Bone marrow smear; 250 by 250 pixels: 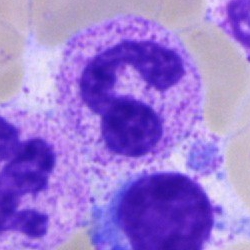

A polymorphonuclear neutrophil.